Bone marrow smear. MGG-stained: 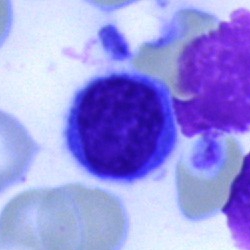Morphology consistent with a lymphocyte.